Bone marrow aspirate smear · cell of interest centered in the field — 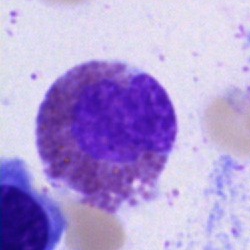 Specimen: bone marrow aspirate smear.
Classification: eosinophilic granulocyte.